Bone marrow smear: 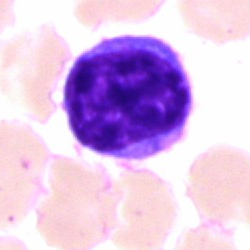 Specimen: bone marrow aspirate smear.
Morphological class: lymphocyte.
Lineage: lymphoid.